Bone marrow smear: 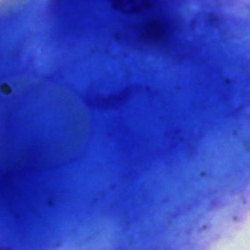This is an artefact.